Bone marrow aspirate smear · 250 by 250 pixels:
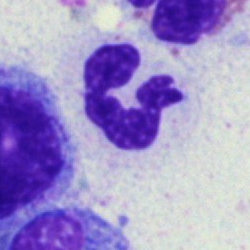

Classification — polymorphonuclear neutrophil.